Brightfield microscopy, 40× oil immersion. Bone marrow aspirate smear. Field centered on one cell: 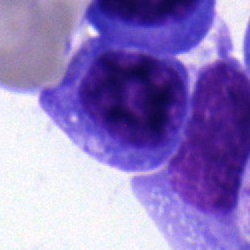
The cell shown is a plasmacyte.